Bone marrow smear
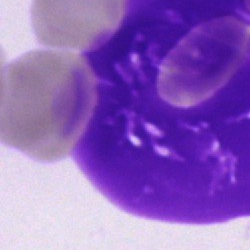
Cell at the center identified as an artifact.